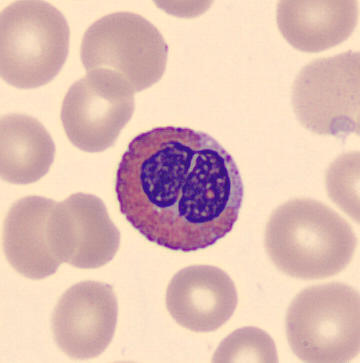

Peripheral blood film.

The morphological class is eosinophilic granulocyte.